Bone marrow aspirate smear
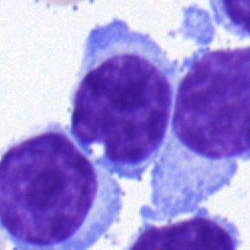Q: What type of cell is this?
A: It is a lymphocyte.